Romanowsky-type stain · peripheral blood film.
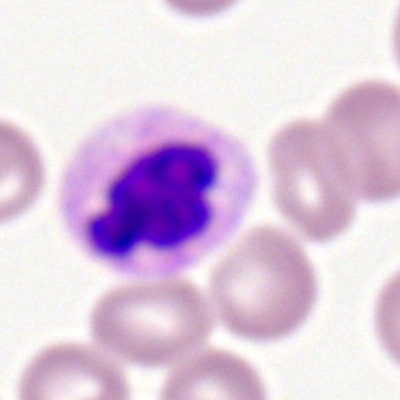Morphology → segmented neutrophil.